Bone marrow smear; 40× objective, oil immersion: 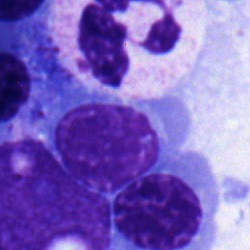Neutrophil (segmented).